Bone marrow aspirate smear: 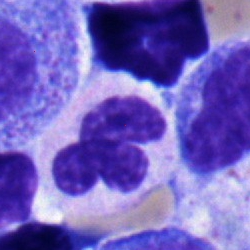

Neutrophil (segmented).